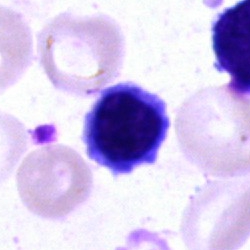

Specimen: bone marrow aspirate smear.
Morphological class: erythroblast.